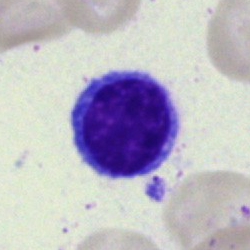

Morphological class: lymphocyte.